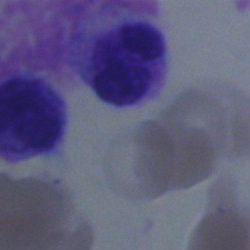Single-cell crop from a bone marrow smear: polymorphonuclear neutrophil.